40× oil immersion; bone marrow aspirate smear: 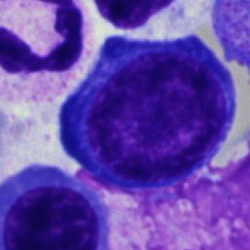The cell shown is a proerythroblast.